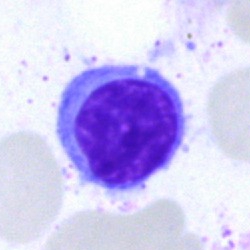Specimen: bone marrow smear.
Cell: lymphocyte.